Bone marrow aspirate smear
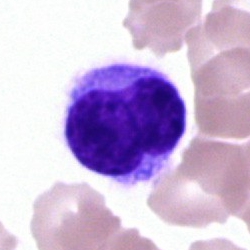 Cell = lymphocyte.